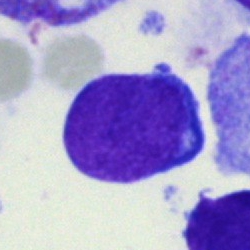 Showing a blast.